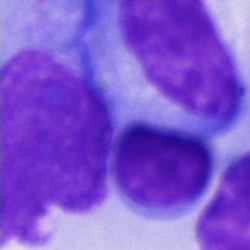

Single-cell crop from a bone marrow smear: unidentifiable cell.